Romanowsky-type stain. Peripheral blood smear
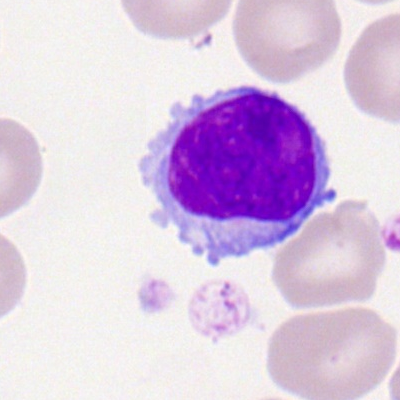The classification is typical lymphocyte.